May-Grünwald-Giemsa/Pappenheim stain. 250×250 px. Bone marrow aspirate smear
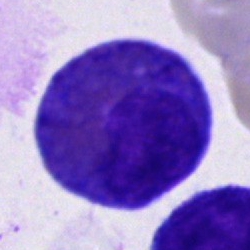
An eosinophilic granulocyte.